Bone marrow aspirate smear; cropped around one cell; 40× objective, oil immersion — 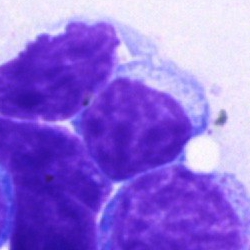The cell type is lymphocyte.